MGG-stained · image size 250×250 · bone marrow aspirate smear.
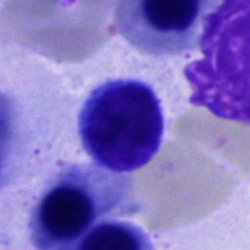 Morphology → lymphocyte.